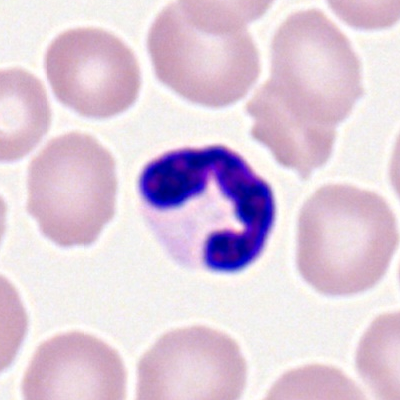
Specimen: peripheral blood smear.
Cell: neutrophil (segmented).
Lineage: myeloid.